Bone marrow aspirate smear: 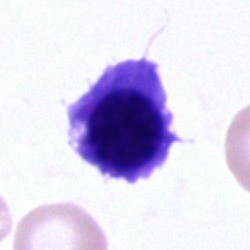 {"cell_type": "unidentifiable cell"}